Cell of interest centered in the field. Bone marrow smear. Pappenheim-stained: 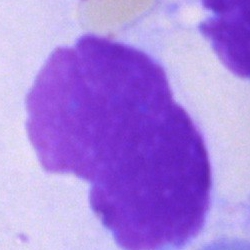
Morphology — artefact.